Bone marrow aspirate smear; image size 250×250; May-Grünwald-Giemsa stain.
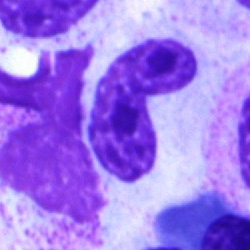

Cell = neutrophil (segmented).